Bone marrow aspirate smear. Field centered on one cell — 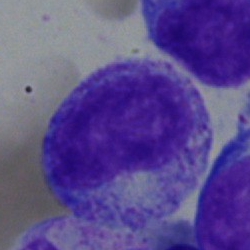

Impression — metamyelocyte.